Bone marrow aspirate smear:
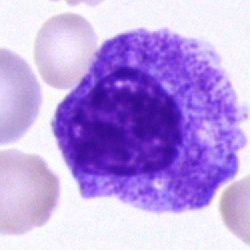 Promyelocyte.